Cell of interest centered in the field; bone marrow aspirate smear; 250 by 250 pixels
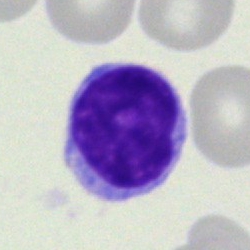

The cell shown is a lymphocyte.